Peripheral blood smear; 400×400 px — 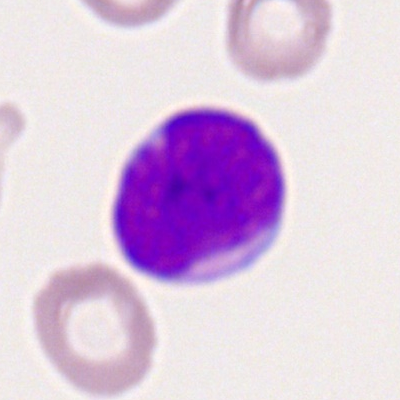
{"cell_type": "myeloid blast", "lineage": "myeloid"}